Bone marrow smear · 250×250 px — 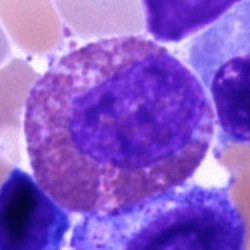
The classification is eosinophil.